Bone marrow smear: 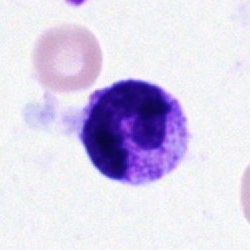Morphology consistent with a polymorphonuclear neutrophil.